Bone marrow smear; May-Grünwald-Giemsa/Pappenheim stain; 250×250 px — 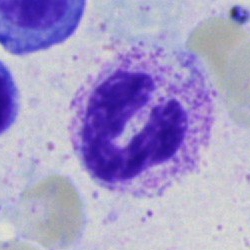{"cell_type": "neutrophil (segmented)", "lineage": "myeloid"}